Bone marrow smear
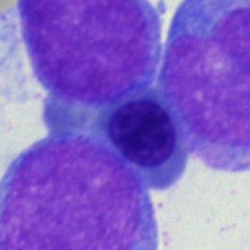

{"cell_type": "erythroblast", "lineage": "erythroid"}